Brightfield microscopy, 40× oil immersion; bone marrow smear; image size 250×250.
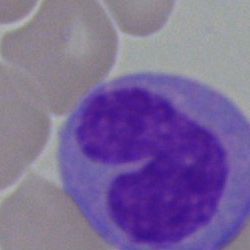
Cell at the center identified as a monocyte.